Bone marrow smear; image size 250×250: 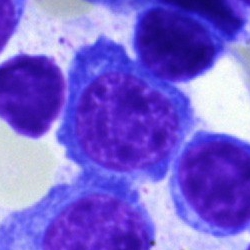 This is an erythroblast.